Bone marrow smear.
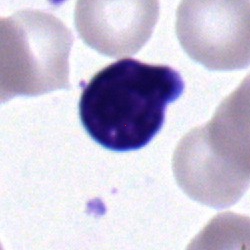
Morphology consistent with a lymphocyte.